Bone marrow aspirate smear · image size 250×250: 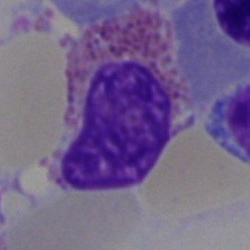 Q: Which cell type is shown here?
A: It is an eosinophilic granulocyte.